Bone marrow smear. Brightfield, 40× oil-immersion objective: 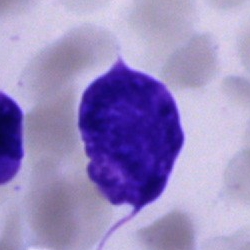Classification: artifact.